Bone marrow smear. 40× objective, oil immersion.
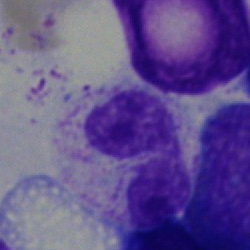 The cell shown is a polymorphonuclear neutrophil.